40× oil immersion · bone marrow aspirate smear:
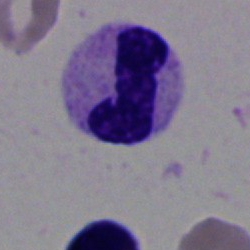

A stab cell.